Bone marrow aspirate smear. Cropped around one cell. May-Grünwald-Giemsa stain: 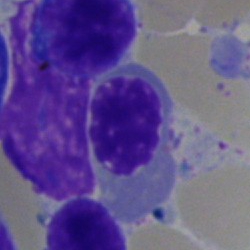

A nucleated red blood cell.